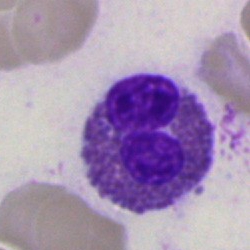Showing an eosinophilic granulocyte.